Pappenheim-stained. Image size 250×250. Bone marrow smear
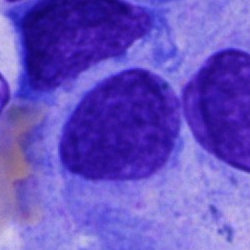Morphology consistent with an unidentifiable cell.